Bone marrow smear — 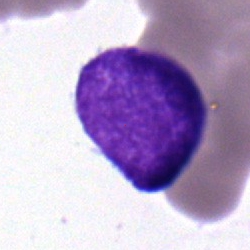
Impression — blast.